May-Grünwald-Giemsa stain · brightfield, 40× oil-immersion objective · bone marrow smear — 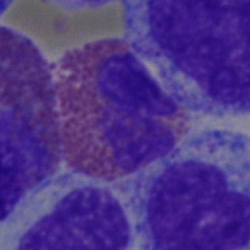Impression — eosinophil.